Bone marrow aspirate smear
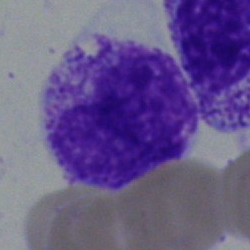The cell shown is a metamyelocyte.